Bone marrow smear:
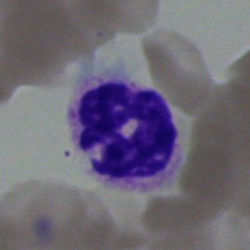Morphology consistent with a neutrophil (segmented).